Bone marrow aspirate smear: 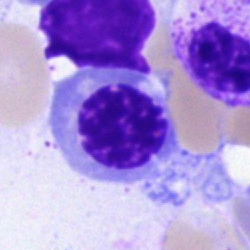
Specimen: bone marrow smear.
Cell type: erythroblast.
Lineage: erythroid.